Single-cell crop · bone marrow smear · 250×250 px: 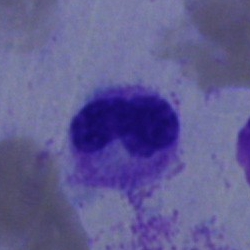Band-form neutrophil.